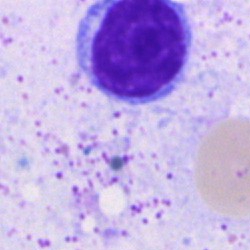 A lymphocyte on a bone marrow smear.